250×250 px; bone marrow aspirate smear — 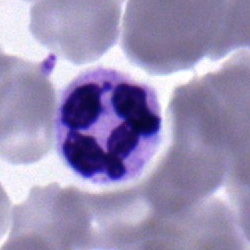
Showing a neutrophil (segmented).